250×250. Bone marrow smear:
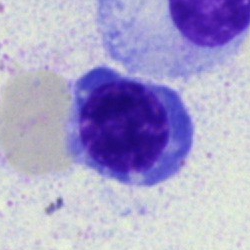Cell type: nucleated red cell.